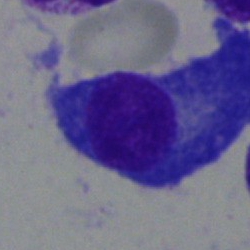 Specimen: bone marrow smear.
Cell type: plasma cell.